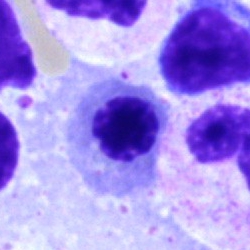The morphological class is erythroblast.